Peripheral blood film:
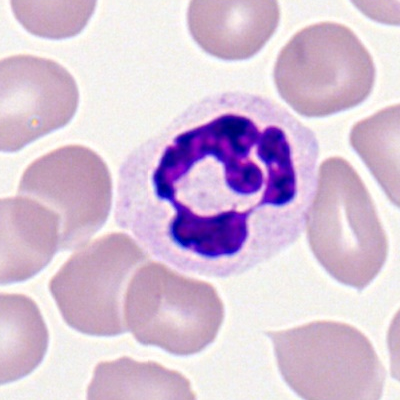 Cell at the center identified as a segmented neutrophil.